Bone marrow aspirate smear · 250 by 250 pixels · May-Grünwald-Giemsa/Pappenheim stain:
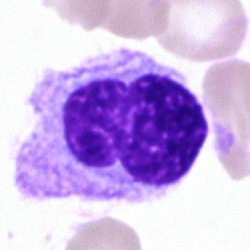
Hairy cell.